250 by 250 pixels; bone marrow smear.
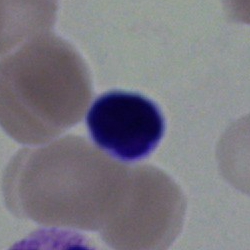 A lymphocyte.